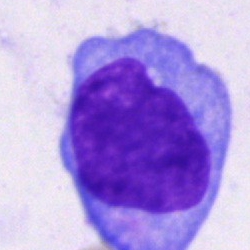

Q: What cell is this?
A: This is a blast.